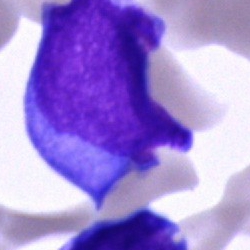

Bone marrow smear showing a blast.